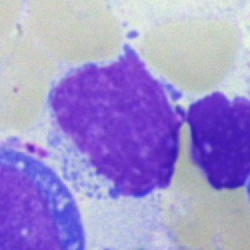
Classification — artifact.